Bone marrow aspirate smear — 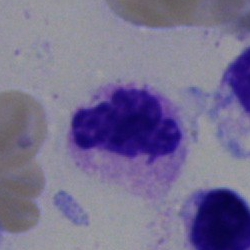The classification is segmented neutrophil.